Bone marrow smear — 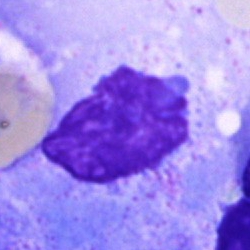 An artefact.